Cropped around one cell. Bone marrow aspirate smear — 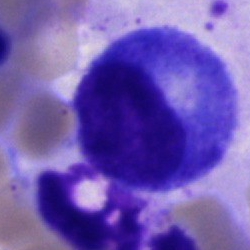Classification: promyelocyte.